Bone marrow smear; May-Grünwald-Giemsa/Pappenheim stain.
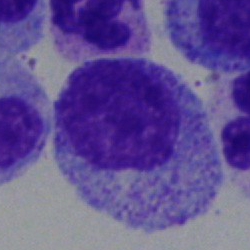Morphology → progranulocyte.